250×250 px. Cell of interest centered in the field. Bone marrow aspirate smear: 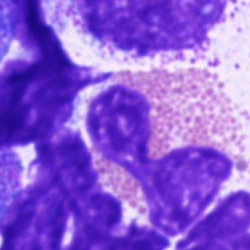Morphological class = eosinophil.